Bone marrow aspirate smear. 40× oil immersion.
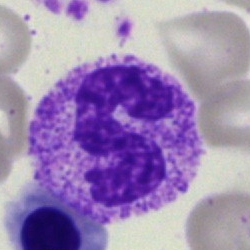This is a segmented neutrophil.